Bone marrow aspirate smear; cropped around one cell: 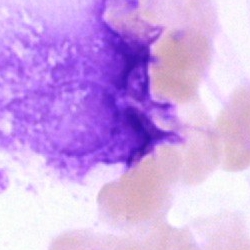 The cell type is artefact.